Single-cell crop · 250 by 250 pixels · bone marrow aspirate smear.
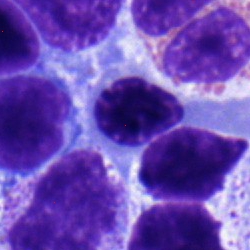Q: What is shown here?
A: This is a nucleated red cell.